Bone marrow aspirate smear
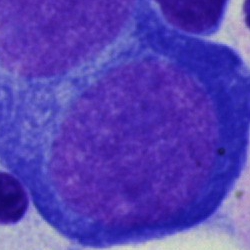
The cell type is proerythroblast.